Bone marrow aspirate smear — 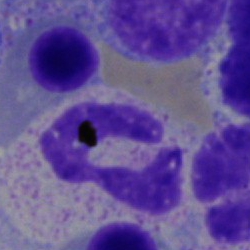
Cell = segmented neutrophil.